Bone marrow aspirate smear: 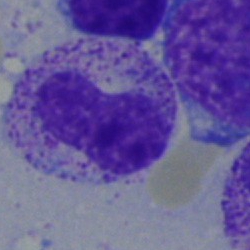
Q: Which cell type is shown here?
A: Metamyelocyte.